Cropped around one cell; brightfield microscopy, 40× oil immersion; bone marrow smear: 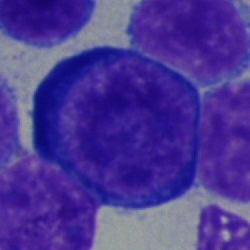

Morphology consistent with a proerythroblast.